Bone marrow smear
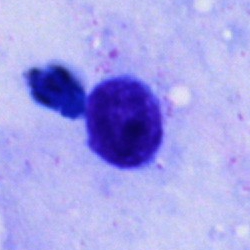A lymphocyte.